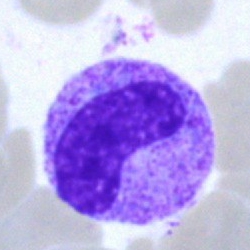
The cell shown is a band neutrophil.